Bone marrow aspirate smear
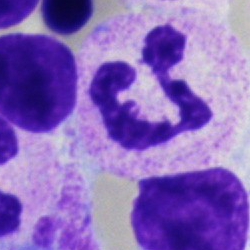
The cell shown is a segmented neutrophil.